Bone marrow aspirate smear
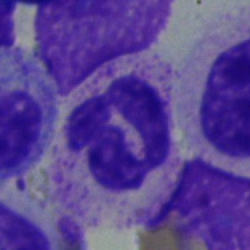This is a polymorphonuclear neutrophil.